Peripheral blood smear: 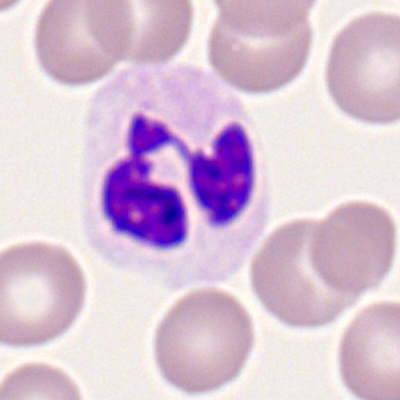Cell type = neutrophil (segmented).